Bone marrow smear
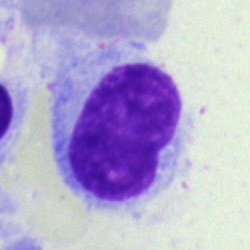

Impression — hairy cell.